400×400. Brightfield, 100× oil-immersion objective. Peripheral blood film: 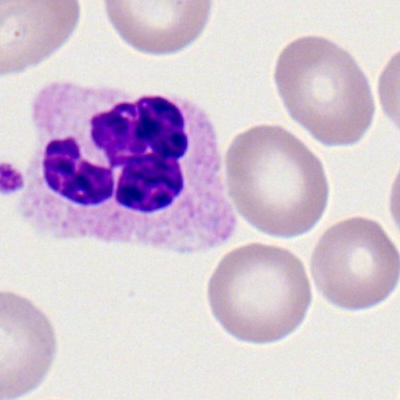
This is a segmented neutrophil.